Bone marrow smear.
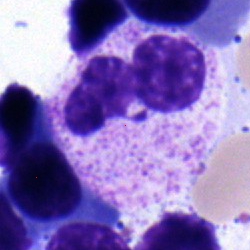 Q: What type of cell is this?
A: A polymorphonuclear neutrophil.